Peripheral blood film: 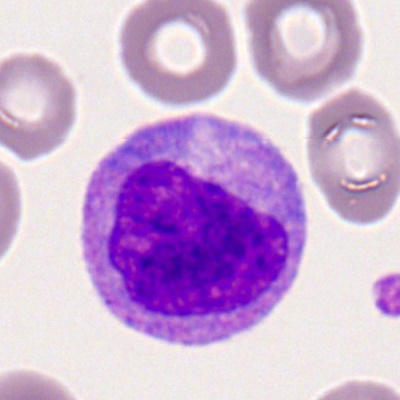 The cell shown is a monocyte.